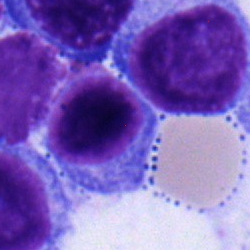 The classification is lymphocyte.